Bone marrow smear; brightfield microscopy, 40× oil immersion — 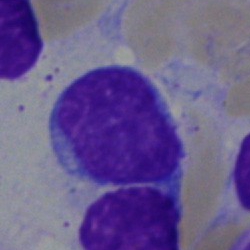
Q: What is shown here?
A: This is a lymphocyte.